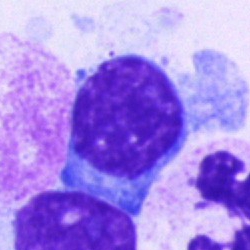Cell type — lymphocyte.